Bone marrow aspirate smear.
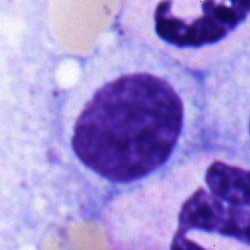

This is a lymphocyte.